Bone marrow smear · Pappenheim-stained: 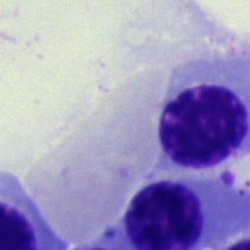

Nucleated red blood cell.